Bone marrow aspirate smear
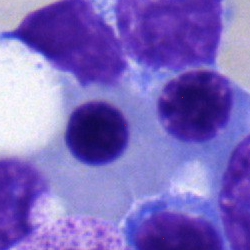

Cell at the center identified as an erythroblast.